40× objective, oil immersion; bone marrow smear
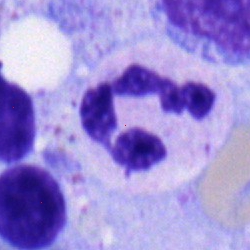 Morphology → segmented neutrophil.